Peripheral blood film:
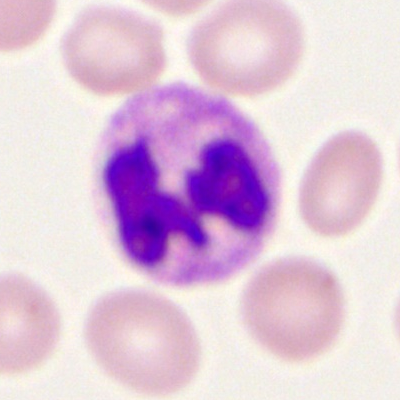 Q: Identify the cell.
A: Neutrophil (segmented).